250×250 px. Bone marrow smear
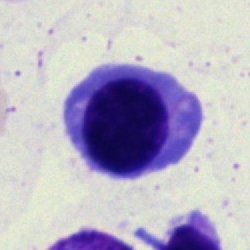
Morphology consistent with a nucleated red cell.